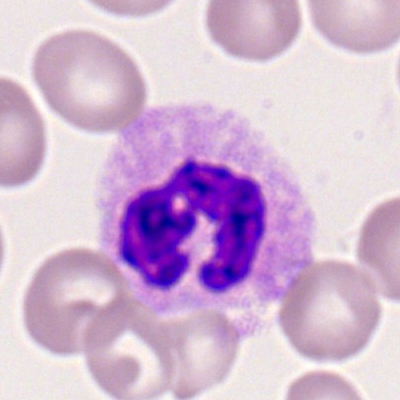 Peripheral blood smear showing a neutrophil (segmented).